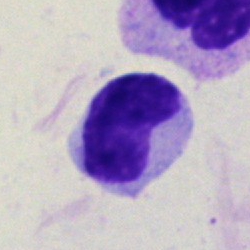{"cell_type": "lymphocyte", "lineage": "lymphoid"}